May-Grünwald-Giemsa/Pappenheim stain; bone marrow aspirate smear
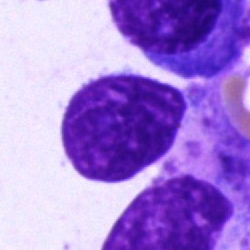
Classification — artefact.